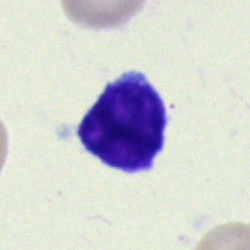 Showing a lymphocyte.